Field centered on one cell. Bone marrow aspirate smear
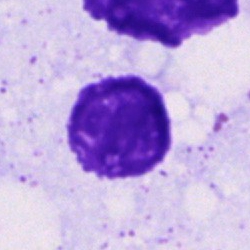An artefact.